Bone marrow smear — 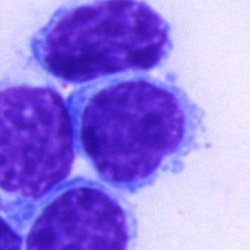 The cell type is lymphocyte.